Field centered on one cell. Bone marrow smear
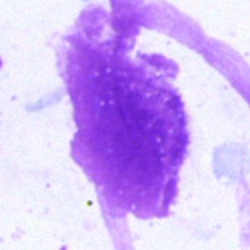Morphology — artifact.